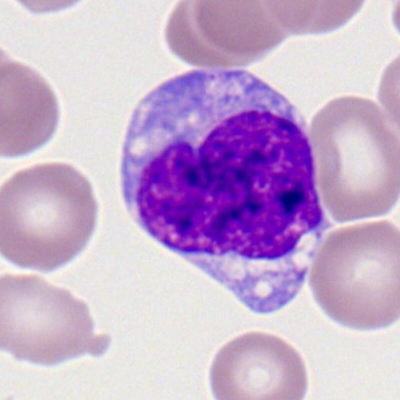

The cell shown is a monocyte.